Peripheral blood film.
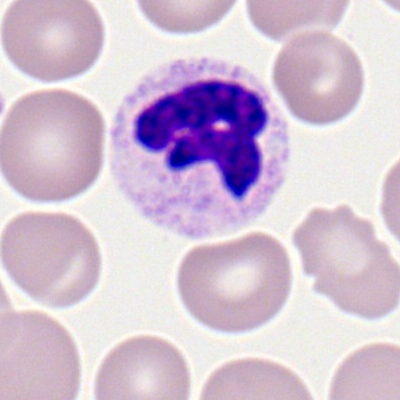 The cell shown is a polymorphonuclear neutrophil.